Bone marrow aspirate smear; cell of interest centered in the field: 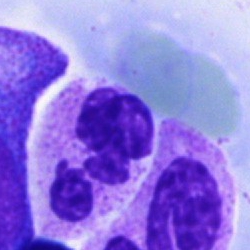Specimen: bone marrow aspirate smear.
Cell: polymorphonuclear neutrophil.
Lineage: myeloid.